250×250 · bone marrow smear
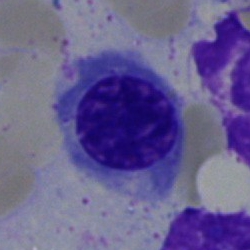

The classification is erythroblast.